Bone marrow smear; cell of interest centered in the field; MGG-stained
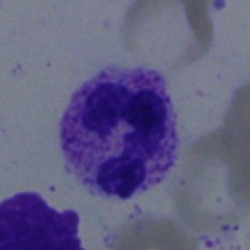

Showing a neutrophil (segmented).